Bone marrow aspirate smear:
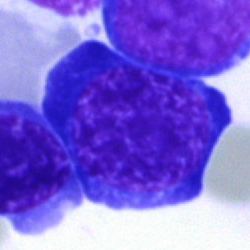

The cell shown is an erythroblast.